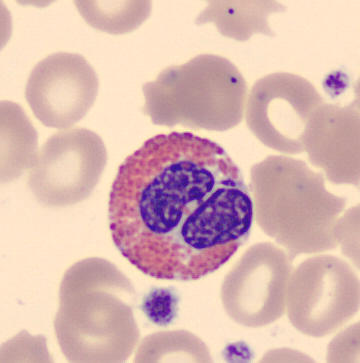
Identified as an eosinophilic granulocyte.

Preparation: Peripheral blood film.